Bone marrow aspirate smear:
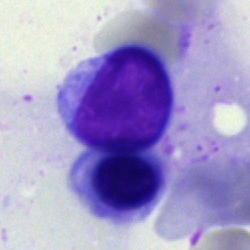
The classification is lymphocyte.